Bone marrow aspirate smear
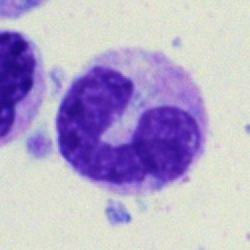

Classification — band-form neutrophil.